Bone marrow aspirate smear. Field centered on one cell. Image size 250×250:
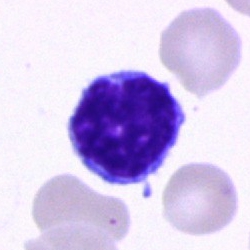This is a lymphocyte.